Bone marrow smear
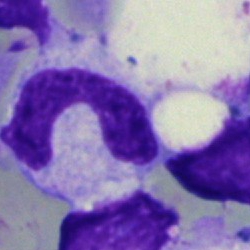
Band-form neutrophil.